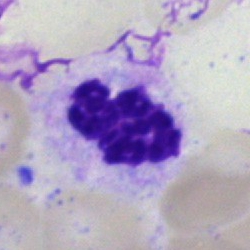
Impression → polymorphonuclear neutrophil.